Image size 400×400 · peripheral blood smear.
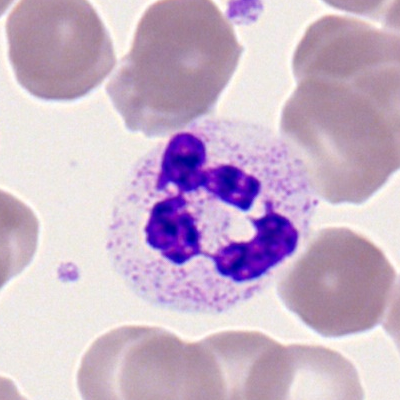

This is a segmented neutrophil.